250×250 px · bone marrow aspirate smear
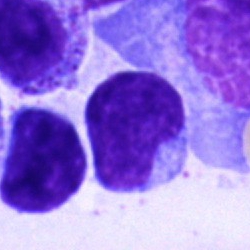 Cell at the center identified as a lymphocyte.